Cell of interest centered in the field. Peripheral blood film: 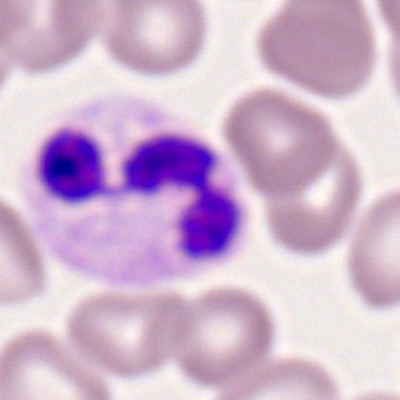
Morphology consistent with a neutrophil (segmented).